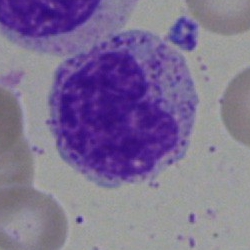

The cell shown is a myelocyte.